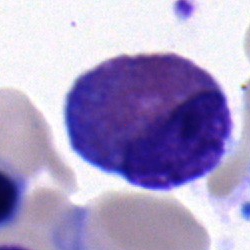 Impression — eosinophilic granulocyte.